250 by 250 pixels. Bone marrow smear. Pappenheim-stained.
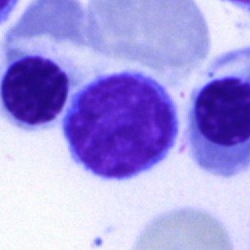
Cell: lymphocyte.